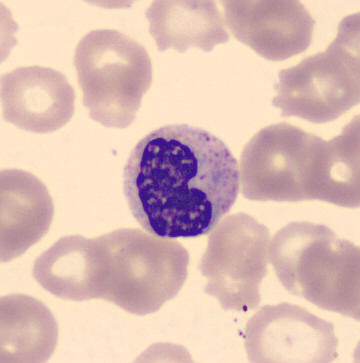Peripheral blood film. Identified as a metamyelocyte.